Bone marrow aspirate smear: 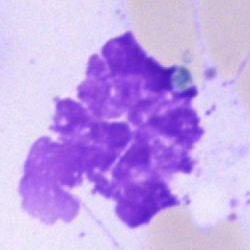
This is an artifact.